Bone marrow aspirate smear · field centered on one cell: 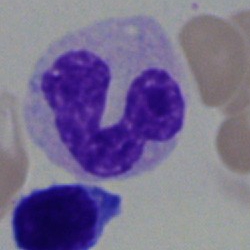 Cell at the center identified as a band-form neutrophil.